Bone marrow smear: 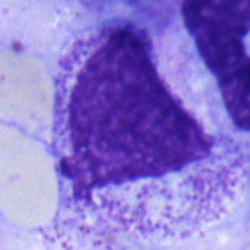

Cell at the center identified as a myelocyte.